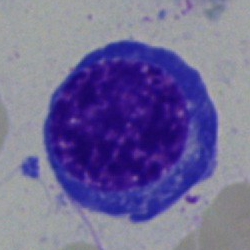This is a nucleated red blood cell.